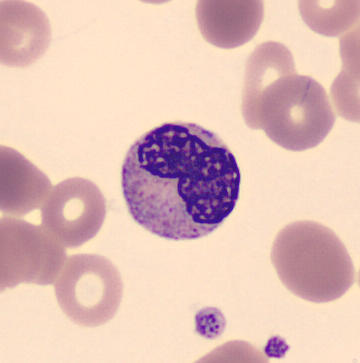
Showing a metamyelocyte.
Peripheral blood film.